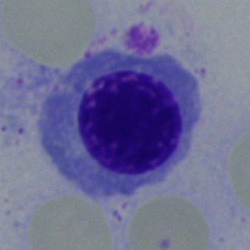Morphological class = erythroblast.